Bone marrow aspirate smear: 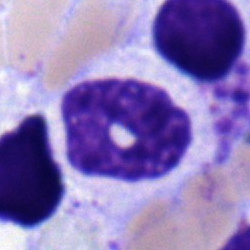 Showing a neutrophil (segmented).